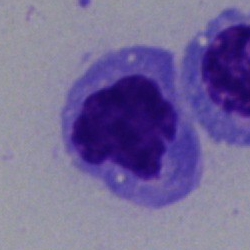Single-cell crop from a bone marrow smear: nucleated red blood cell.